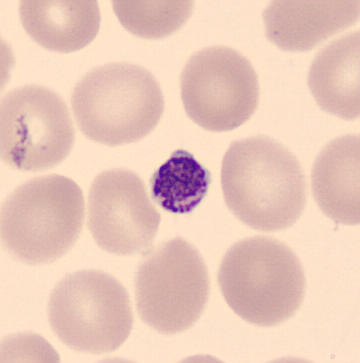
Morphology consistent with a platelet (thrombocyte).